Bone marrow aspirate smear.
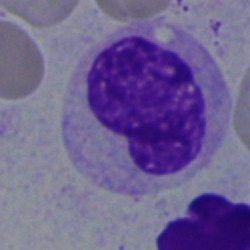 Cell type — metamyelocyte.